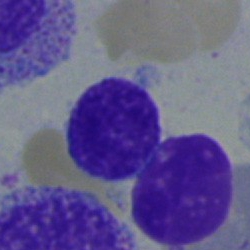
The cell type is lymphocyte.